40× oil immersion · May-Grünwald-Giemsa/Pappenheim stain · bone marrow aspirate smear:
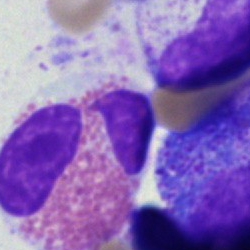Q: What type of cell is this?
A: This is an eosinophil.